Bone marrow aspirate smear: 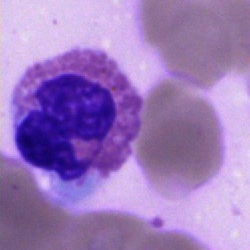

The classification is eosinophilic granulocyte.